Bone marrow smear
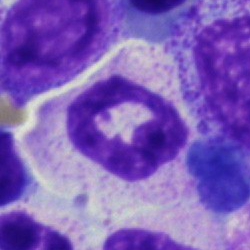

Q: What is the morphological classification of this cell?
A: A polymorphonuclear neutrophil.